Bone marrow aspirate smear; 250×250; brightfield microscopy, 40× oil immersion:
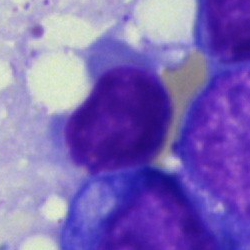 Cell at the center identified as a lymphocyte.